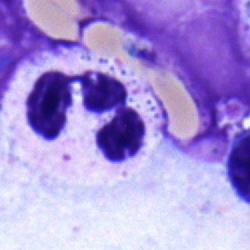

Q: Identify the cell.
A: A neutrophil (segmented).